Bone marrow smear:
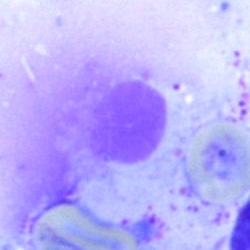

Morphology — artefact.